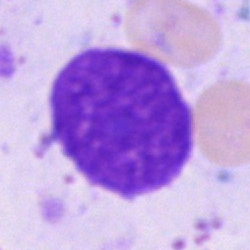 Cell = artifact.